Pappenheim-stained. Bone marrow smear
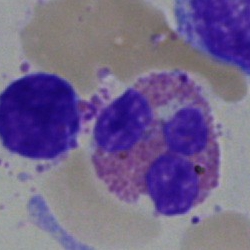 Q: What cell is this?
A: Eosinophilic granulocyte.